Bone marrow aspirate smear
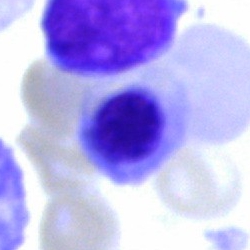 Impression — nucleated red cell.